Bone marrow aspirate smear.
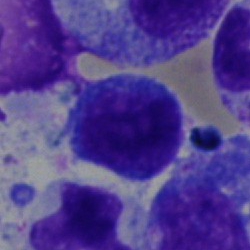{"cell_type": "erythroblast", "lineage": "erythroid"}